Romanowsky-type stain · peripheral blood film
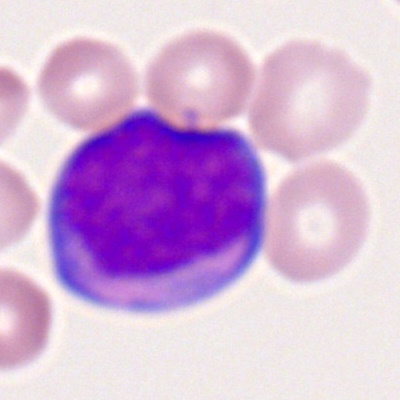Morphological class: myeloblast.